Bone marrow aspirate smear.
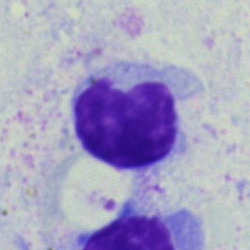
The cell shown is a lymphocyte.